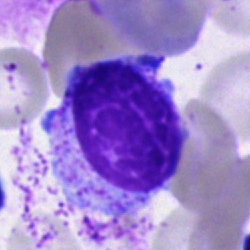

Q: What is shown here?
A: An artifact.